Bone marrow smear · cropped around one cell — 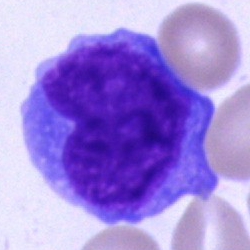The classification is blast.